Peripheral blood film: 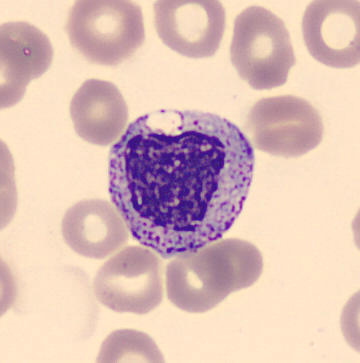Impression — myelocyte.